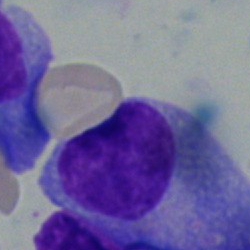 Cell: plasmacyte.